Peripheral blood film.
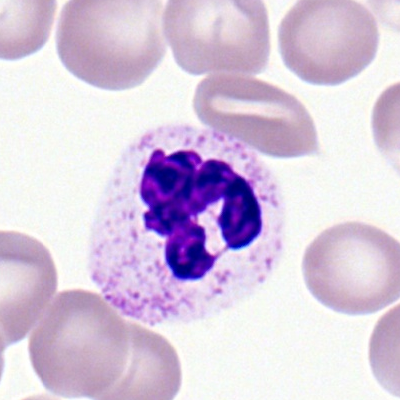 The cell is neutrophil (segmented).